Bone marrow smear
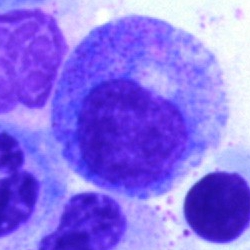Impression → promyelocyte.